Bone marrow aspirate smear — 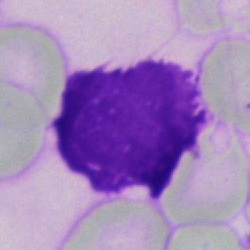
Cell at the center identified as an artefact.